Bone marrow aspirate smear
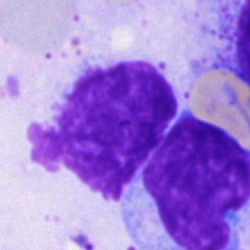 Q: What is shown here?
A: This is an artefact.